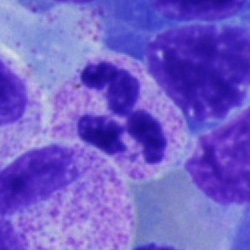

{"cell_type": "neutrophil (segmented)", "lineage": "myeloid"}